Peripheral blood film:
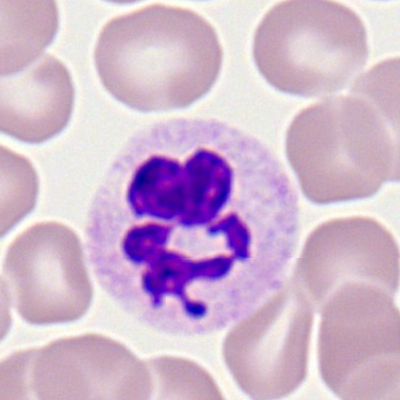 The cell type is neutrophil (segmented).